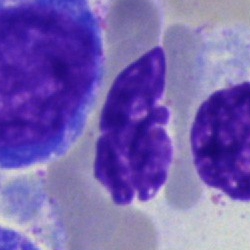 Cell: artifact.